Bone marrow smear.
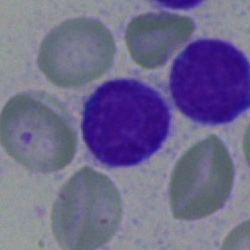Cell at the center identified as a lymphocyte.